Bone marrow smear:
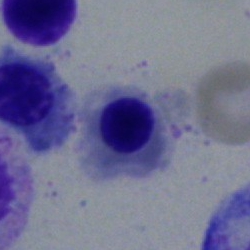Q: What cell is this?
A: This is a normoblast.